Peripheral blood smear — 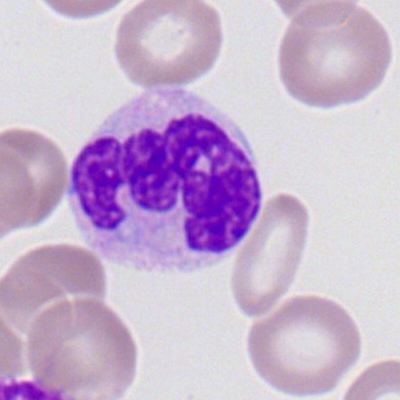

Impression → polymorphonuclear neutrophil.